Brightfield, 40× oil-immersion objective · bone marrow smear · 250×250:
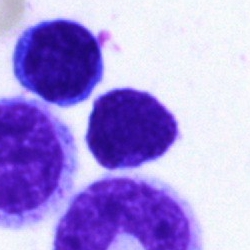

Lymphocyte.